Peripheral blood film. Image size 400×400.
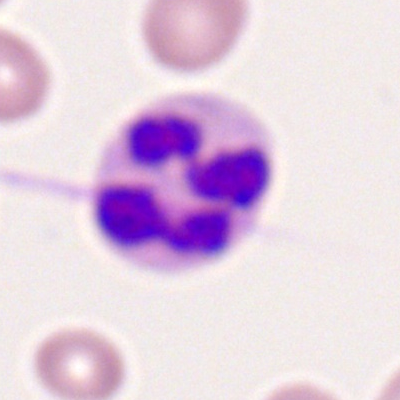
Morphology — segmented neutrophil.